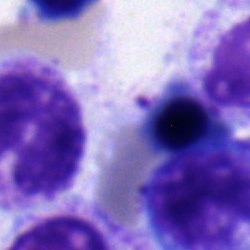

Cell = normoblast.